Bone marrow aspirate smear.
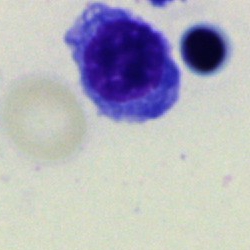
Nucleated red cell.